Bone marrow aspirate smear.
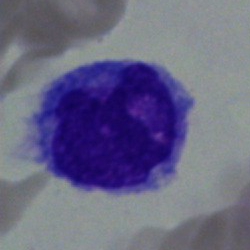 Impression → monocyte.